Bone marrow aspirate smear: 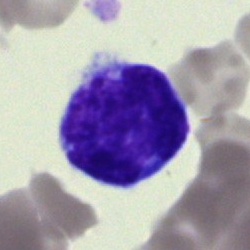
This is an unidentifiable cell.